Bone marrow smear · 40× objective, oil immersion · Pappenheim-stained.
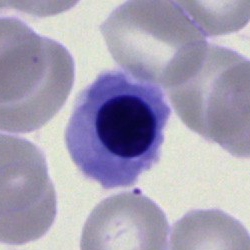
Q: What type of cell is this?
A: Nucleated red blood cell.